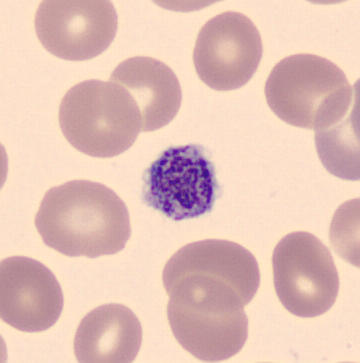Preparation: 360×363 · peripheral blood film · May Grünwald-Giemsa stain. Morphology consistent with a platelet (thrombocyte).